Peripheral blood film:
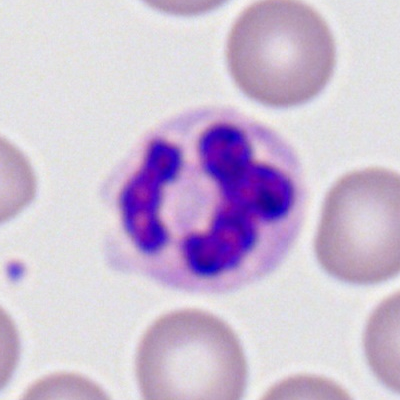The classification is segmented neutrophil.